Pappenheim-stained. Bone marrow smear:
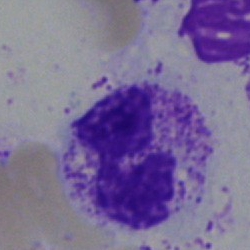
This is a neutrophil (segmented).